250 by 250 pixels; bone marrow aspirate smear; brightfield, 40× oil-immersion objective: 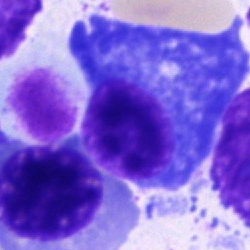 Cell = plasmacyte.